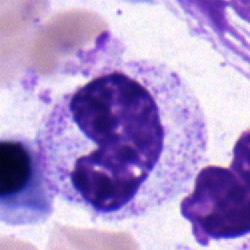 Classification = band-form neutrophil.